Field centered on one cell · bone marrow aspirate smear.
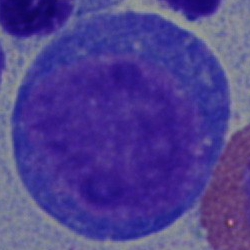 Q: What type of cell is this?
A: Proerythroblast.